Bone marrow aspirate smear.
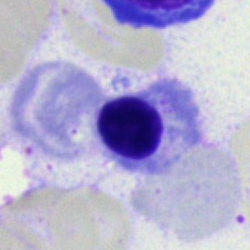

Morphology — erythroblast.